Peripheral blood smear. Field centered on one cell. 400×400 px — 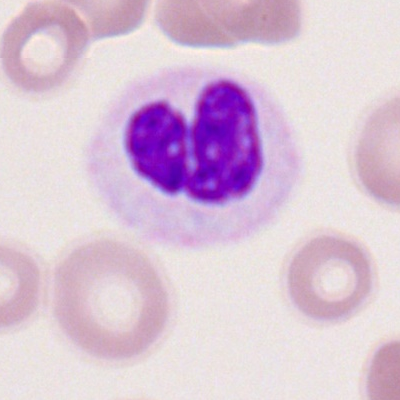Cell = neutrophil (segmented).